Bone marrow aspirate smear.
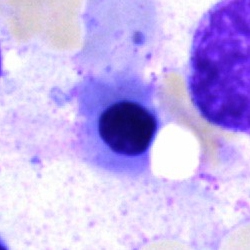

Nucleated red cell.